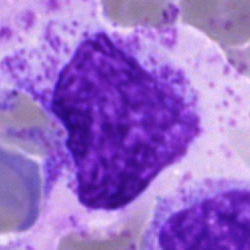

Q: What is shown here?
A: It is an artefact.